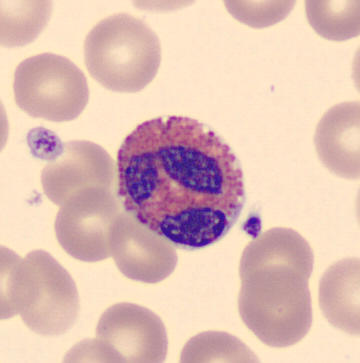 Q: What is shown here?
A: An eosinophil.

CellaVision DM96 · peripheral blood film · cropped around one cell.